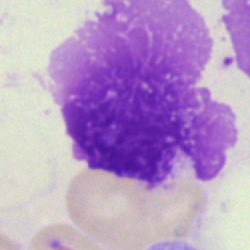

Cell = artefact.